Bone marrow smear; brightfield microscopy, 40× oil immersion.
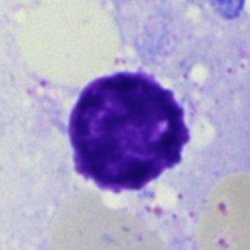 Q: What is shown here?
A: Artifact.